Bone marrow smear · cropped around one cell:
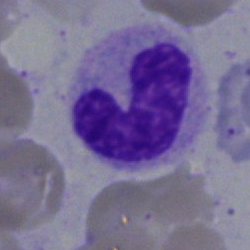Specimen: bone marrow aspirate smear.
Morphological class: band-form neutrophil.
Lineage: myeloid.